Bone marrow smear
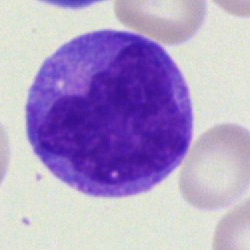
Q: What cell is this?
A: It is a monocyte.